Peripheral blood film:
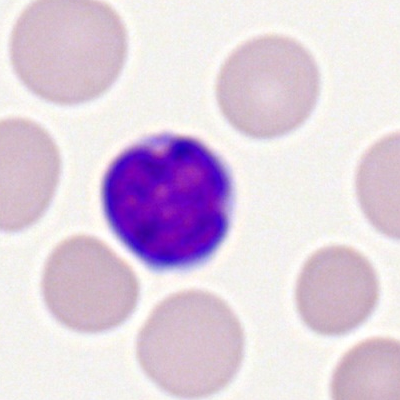
The cell is typical lymphocyte.